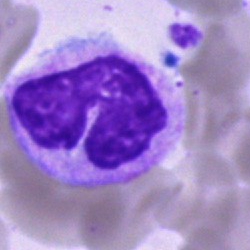
Q: Identify the cell.
A: A neutrophil (segmented).